Cropped around one cell; bone marrow smear; 40× oil immersion.
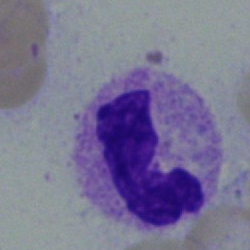
Cell: neutrophil (band).